Bone marrow aspirate smear · 40× oil immersion: 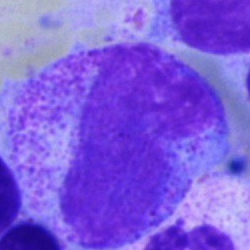
Q: What cell is this?
A: This is a promyelocyte.